Cell of interest centered in the field · bone marrow smear.
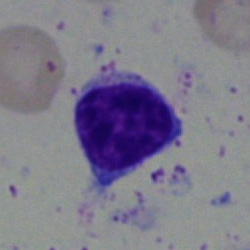 Cell — lymphocyte.